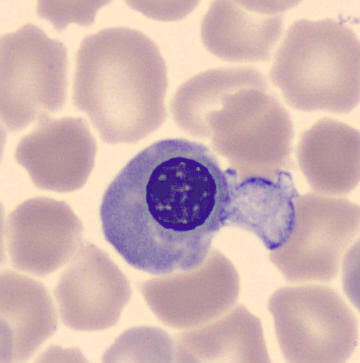Image: Cell of interest centered in the field · peripheral blood film.
Morphology consistent with a nucleated red cell.